Bone marrow aspirate smear: 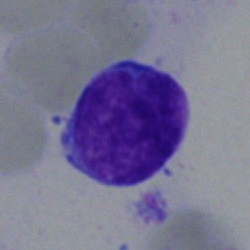Morphology → blast cell.